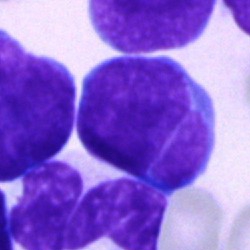{"cell_type": "blast cell"}